Bone marrow aspirate smear · cell of interest centered in the field: 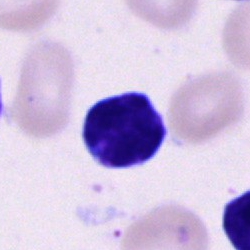Specimen: bone marrow aspirate smear.
Morphological class: lymphocyte.
Lineage: lymphoid.